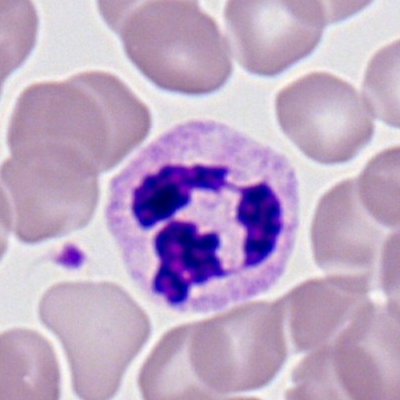
Morphology — polymorphonuclear neutrophil.